Bone marrow aspirate smear:
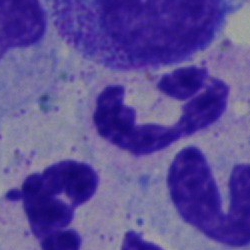Morphology consistent with a neutrophil (segmented).